Bone marrow aspirate smear.
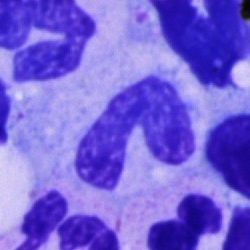The cell type is neutrophil (band).